Bone marrow aspirate smear; field centered on one cell; MGG-stained:
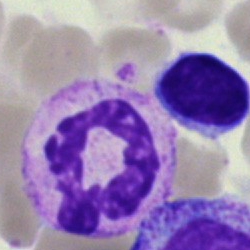

Morphology — segmented neutrophil.